May-Grünwald-Giemsa stain; bone marrow aspirate smear: 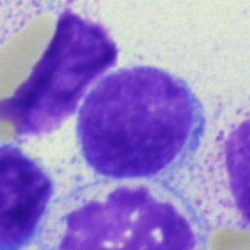

The cell is blast.